May-Grünwald-Giemsa/Pappenheim stain · bone marrow smear:
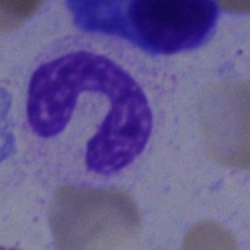 Specimen: bone marrow aspirate smear.
Cell: stab cell.
Lineage: myeloid.